Bone marrow smear.
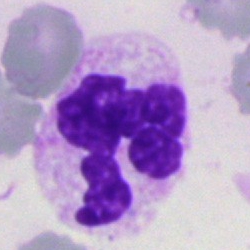 Neutrophil (segmented).